250×250; single-cell crop; bone marrow aspirate smear
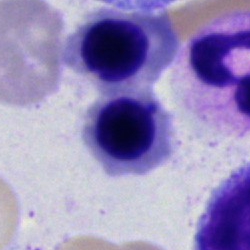 Cell type — nucleated red blood cell.